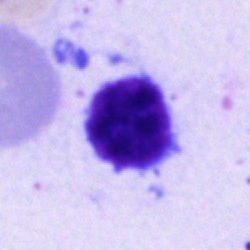

Morphology — lymphocyte.